Bone marrow smear — 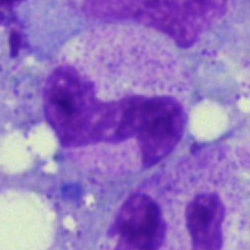
The cell type is neutrophil (band).